Bone marrow aspirate smear.
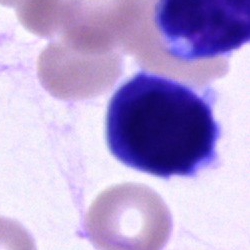 {"cell_type": "blast cell"}